Bone marrow smear; MGG-stained: 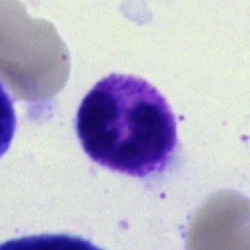

Impression — neutrophil (segmented).